Bone marrow smear.
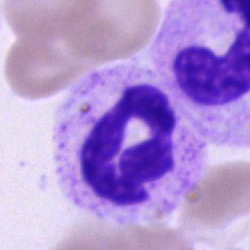

Specimen: bone marrow aspirate smear.
Cell type: polymorphonuclear neutrophil.